Bone marrow aspirate smear: 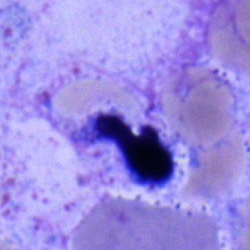 Specimen: bone marrow aspirate smear.
Classification: neutrophil (segmented).